Bone marrow smear
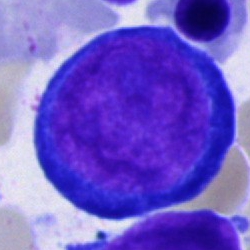
Impression — pronormoblast.